250×250 px · bone marrow smear · brightfield, 40× oil-immersion objective: 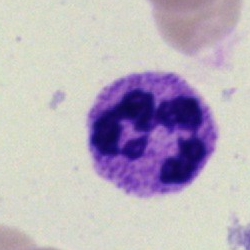
Q: What is shown here?
A: A segmented neutrophil.